Bone marrow smear · MGG-stained:
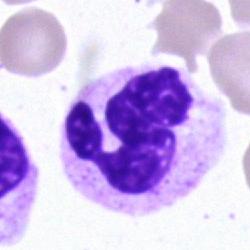

Q: Identify the cell.
A: It is a segmented neutrophil.